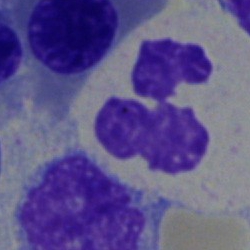Morphology consistent with a segmented neutrophil.